Cropped around one cell. Bone marrow smear. 40× oil immersion: 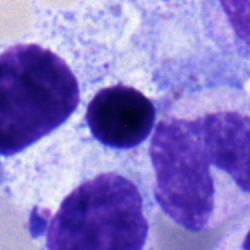

Cell type — nucleated red blood cell.